Bone marrow smear — 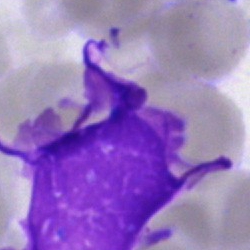 An artifact.